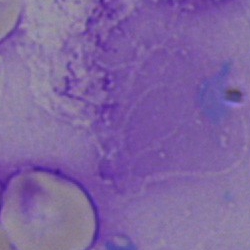 Morphology consistent with an artifact.